Peripheral blood film
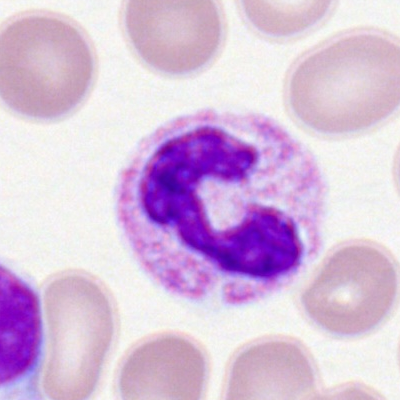
Specimen: peripheral blood film.
Morphological class: segmented neutrophil.